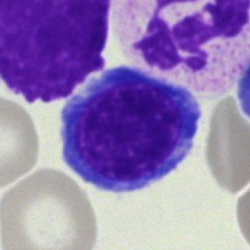 Q: What is shown here?
A: This is a normoblast.